Imaged on a CellaVision DM96 analyser. Peripheral blood smear
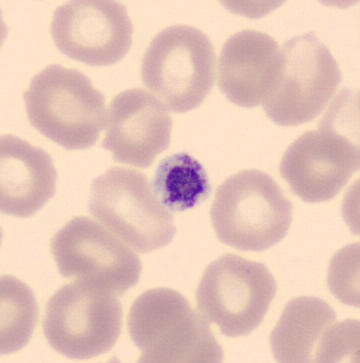
Morphological class — thrombocyte.